Pappenheim-stained. Bone marrow smear.
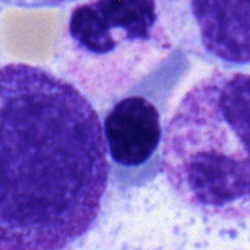

Classification = nucleated red cell.